May-Grünwald-Giemsa-stained. Peripheral blood smear
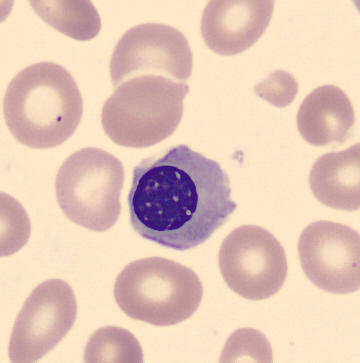 Morphology → nucleated red blood cell.